250 by 250 pixels. Bone marrow aspirate smear
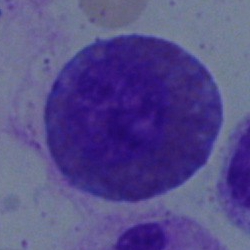

Q: Which cell type is shown here?
A: It is an eosinophil.